Bone marrow aspirate smear · MGG-stained:
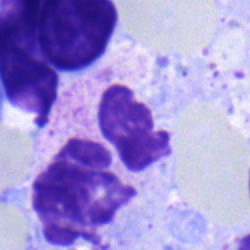Morphology — neutrophil (segmented).